Bone marrow aspirate smear; 250×250 px: 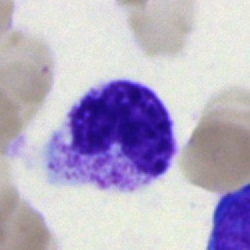

Specimen: bone marrow aspirate smear.
Classification: band neutrophil.
Lineage: myeloid.